Bone marrow aspirate smear: 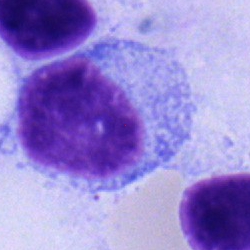Specimen: bone marrow aspirate smear.
Cell type: lymphocyte.
Lineage: lymphoid.